Peripheral blood smear
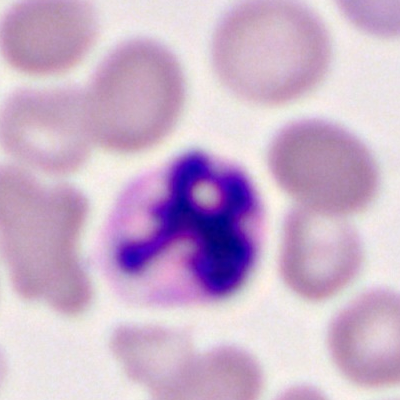A segmented neutrophil.